250×250 px; bone marrow smear — 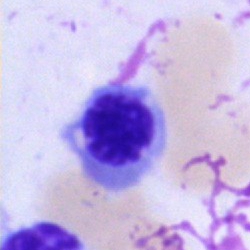 Morphology consistent with an erythroblast.